Bone marrow aspirate smear; field centered on one cell; 250×250 px.
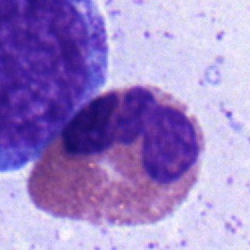 Q: What is the morphological classification of this cell?
A: It is an eosinophil.